Peripheral blood smear
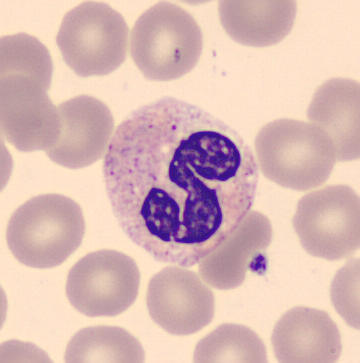
Cell at the center identified as a neutrophil (segmented).